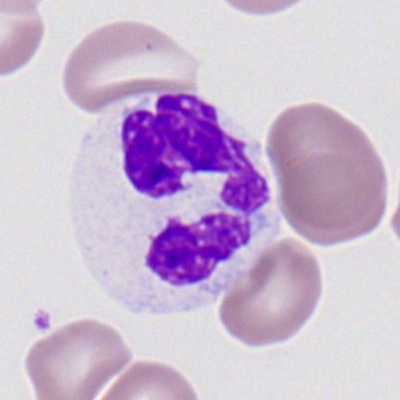
Showing a polymorphonuclear neutrophil.